Bone marrow smear.
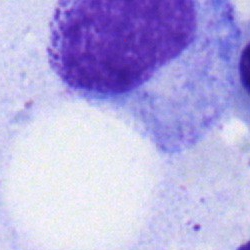
The classification is myelocyte.